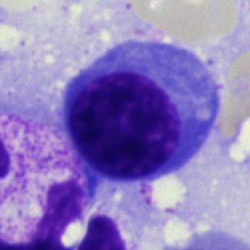The cell is plasmacyte.